Bone marrow aspirate smear · image size 250×250.
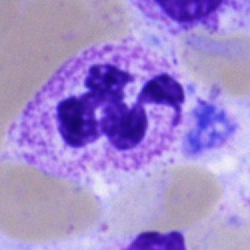Morphological class = segmented neutrophil.